Bone marrow smear
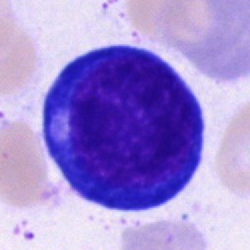
Morphology → proerythroblast.